Peripheral blood smear — 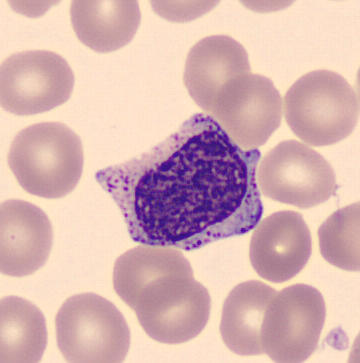

Identified as a myelocyte.